Bone marrow aspirate smear. Brightfield microscopy, 40× oil immersion — 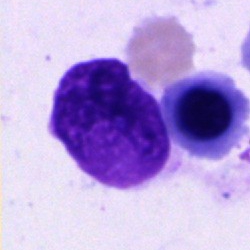
Morphology — artefact.